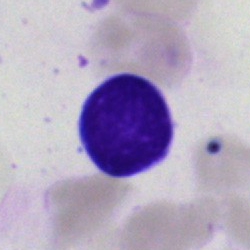
Q: What is the morphological classification of this cell?
A: This is a lymphocyte.